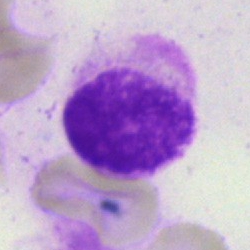 Q: What is shown here?
A: Artifact.